Bone marrow smear:
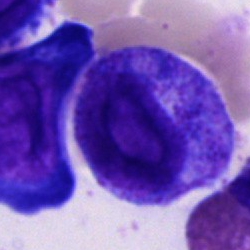
This is a promyelocyte.